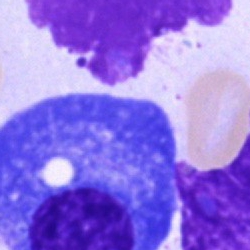 Morphology — plasma cell.